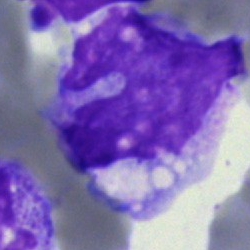Cell — monocyte.